MGG-stained. Bone marrow aspirate smear. 250×250 px
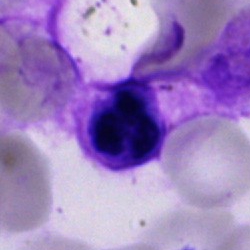 Q: What is shown here?
A: Artefact.